Cell of interest centered in the field. Bone marrow aspirate smear.
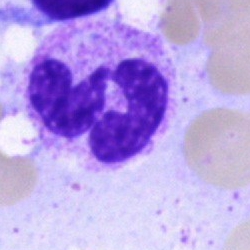
Impression → neutrophil (segmented).